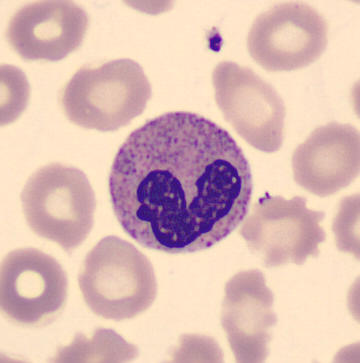 Q: Identify the cell.
A: It is a band-form neutrophil.
Acquisition: Peripheral blood film.